400 by 400 pixels. Peripheral blood film — 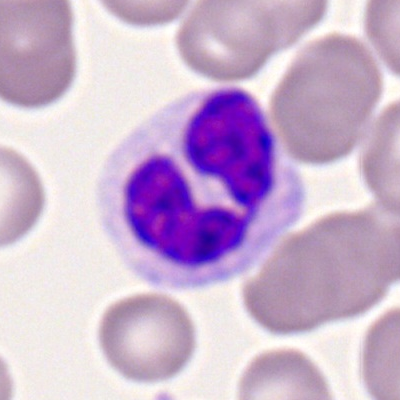Cell — monocyte.